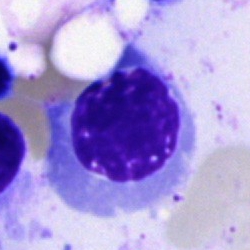 {"cell_type": "nucleated red blood cell"}